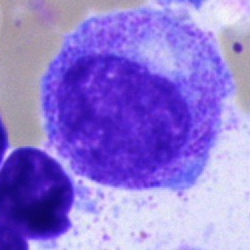

Morphological class — promyelocyte.